Field centered on one cell. Bone marrow aspirate smear. 40× oil immersion: 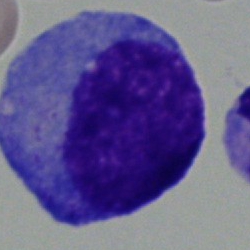 This is a progranulocyte.